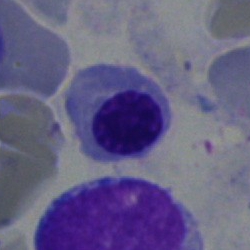A normoblast.